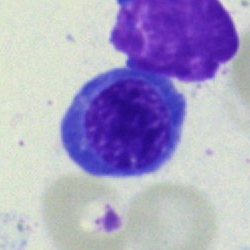

Erythroblast.